Romanowsky-type stain · brightfield, 100× oil-immersion objective · peripheral blood smear — 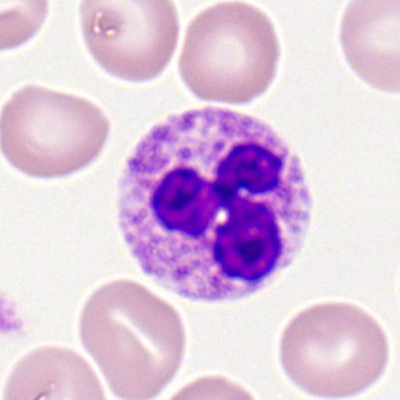

Morphological class: segmented neutrophil.